Single-cell crop; bone marrow aspirate smear; 40× objective, oil immersion.
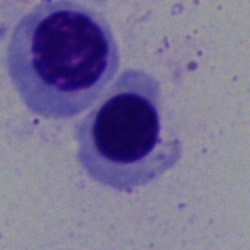Morphology → nucleated red blood cell.